Bone marrow aspirate smear
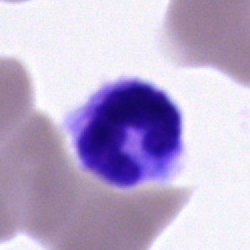

The cell is unidentifiable cell.